Image size 250×250. Bone marrow smear. Brightfield, 40× oil-immersion objective — 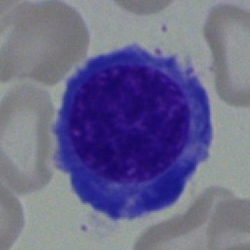

Cell type: erythroblast.